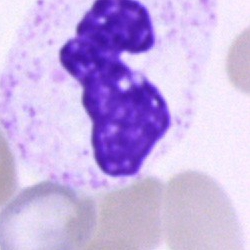 Impression → polymorphonuclear neutrophil.